100× oil immersion, 14.14 px/µm · single-cell crop · peripheral blood smear: 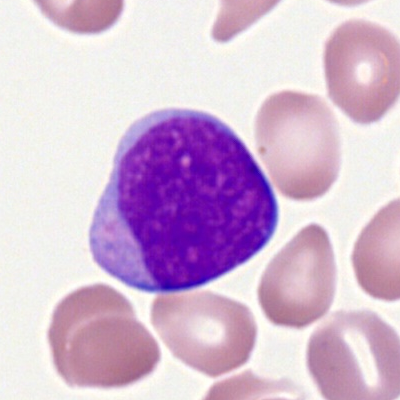This is a myeloid blast.